Bone marrow aspirate smear. Pappenheim-stained:
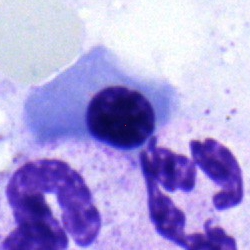 Erythroblast.